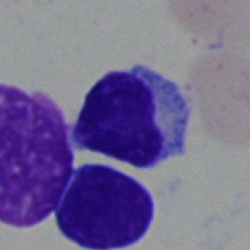

Impression — lymphocyte.